Bone marrow aspirate smear:
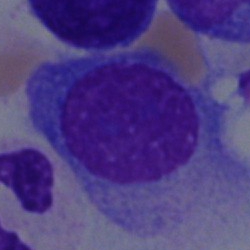 A plasmacyte.